Bone marrow smear.
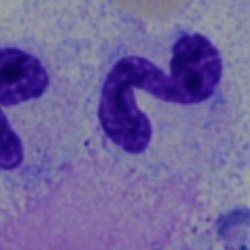

Impression → neutrophil (band).